Peripheral blood film. Cropped around one cell. Romanowsky-type stain:
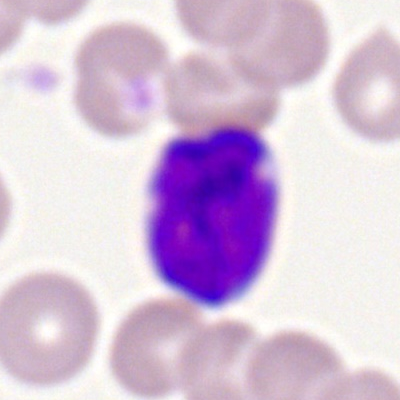
Myeloid blast.